Bone marrow aspirate smear.
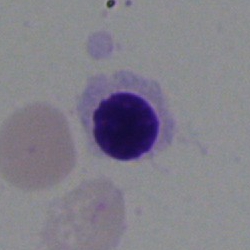

Impression — erythroblast.